Bone marrow aspirate smear. MGG-stained. 250×250 px
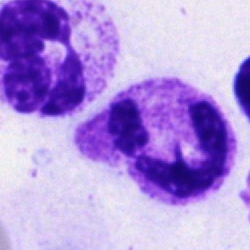Q: What is the morphological classification of this cell?
A: It is a neutrophil (segmented).